Bone marrow smear — 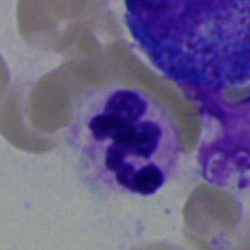
Cell = segmented neutrophil.